Bone marrow smear — 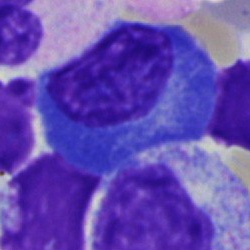
Impression — plasma cell.